Bone marrow smear:
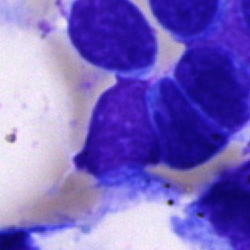 Specimen: bone marrow smear.
Cell: lymphocyte.
Lineage: lymphoid.